Single-cell crop · bone marrow aspirate smear
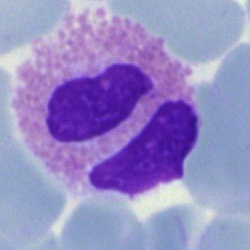An eosinophilic granulocyte.